Bone marrow aspirate smear — 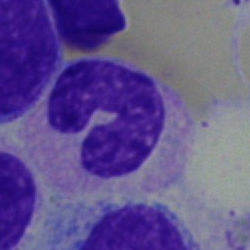
Cell type: band-form neutrophil.